Bone marrow smear; single-cell crop.
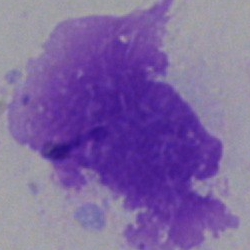Cell type = artifact.